MGG-stained. Bone marrow aspirate smear: 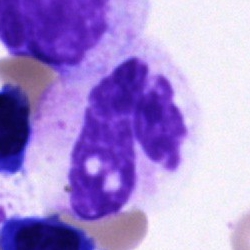

The cell shown is a neutrophil (segmented).